Field centered on one cell · bone marrow smear · 40× objective, oil immersion.
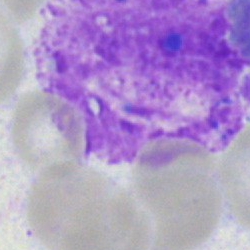Q: What is shown here?
A: Artefact.